Bone marrow smear
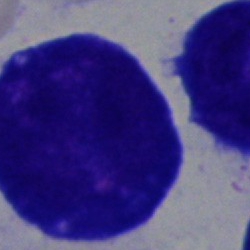
Showing a blast cell.